40× oil immersion; bone marrow aspirate smear; image size 250×250: 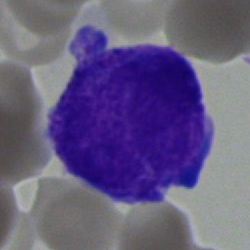
Impression — blast.